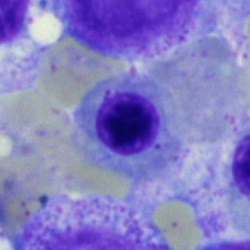

Impression → nucleated red cell.